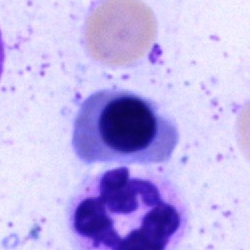Q: What is the morphological classification of this cell?
A: Nucleated red blood cell.